250×250 px; bone marrow aspirate smear: 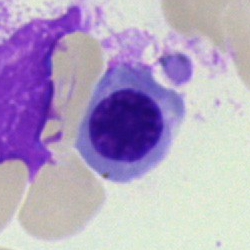

Cell at the center identified as a normoblast.